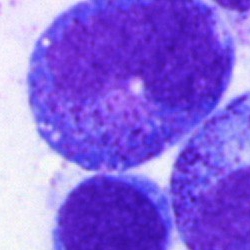 Impression → promyelocyte.